100× oil immersion. Peripheral blood film: 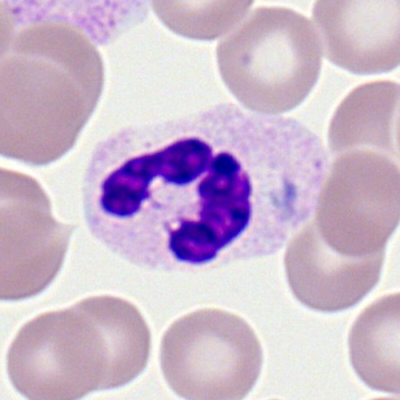A polymorphonuclear neutrophil.